Cropped around one cell; image size 400×400; peripheral blood smear:
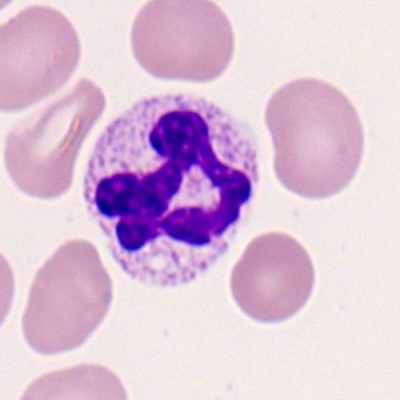 A neutrophil (segmented).